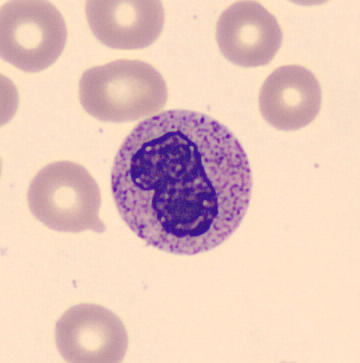
A metamyelocyte on a peripheral blood smear.